250×250; bone marrow smear:
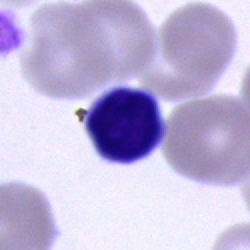 Morphology — normoblast.